Bone marrow smear. MGG-stained — 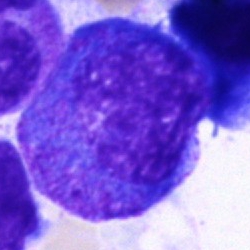
Cell at the center identified as a promyelocyte.